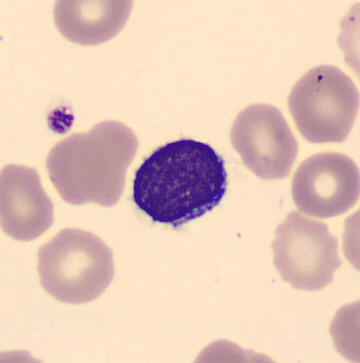

Peripheral blood smear.

Q: What type of cell is this?
A: Lymphocyte.